May-Grünwald-Giemsa stain · bone marrow aspirate smear
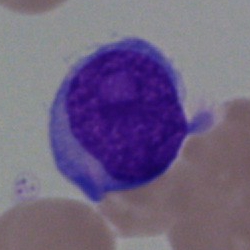
Cell = blast.